250×250 px · bone marrow aspirate smear · brightfield microscopy, 40× oil immersion: 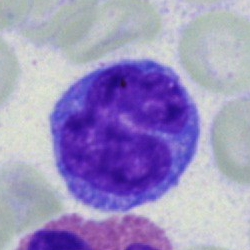

Q: Identify the cell.
A: Monocyte.